Bone marrow smear · brightfield microscopy, 40× oil immersion · Pappenheim-stained:
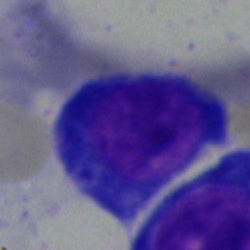 Cell at the center identified as an erythroblast.